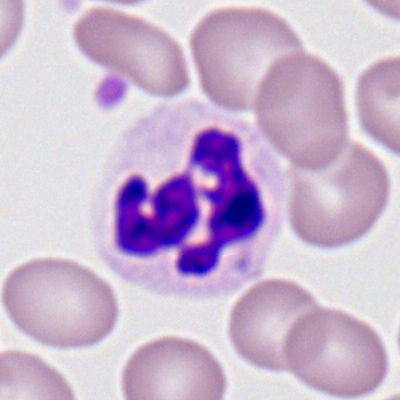{"cell_type": "segmented neutrophil"}